Bone marrow aspirate smear: 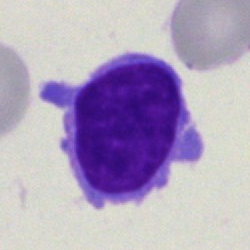The classification is lymphocyte.